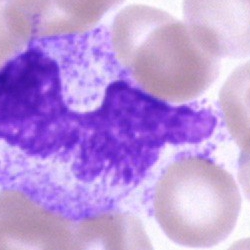 Morphology consistent with an unidentifiable cell.